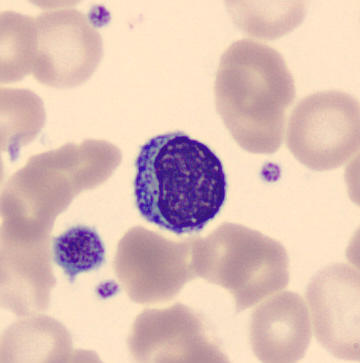

Specimen: peripheral blood film.
Cell type: lymphocyte.
Lineage: lymphoid.